Bone marrow smear — 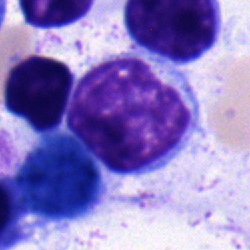Cell type: lymphocyte.